400 by 400 pixels · peripheral blood smear · cell of interest centered in the field — 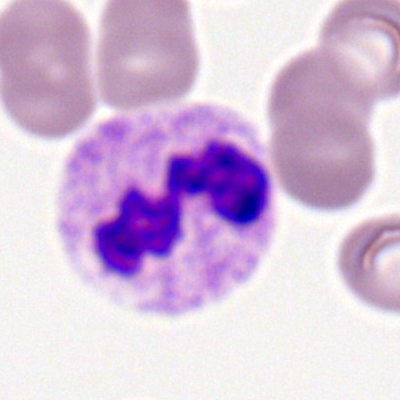The cell is segmented neutrophil.